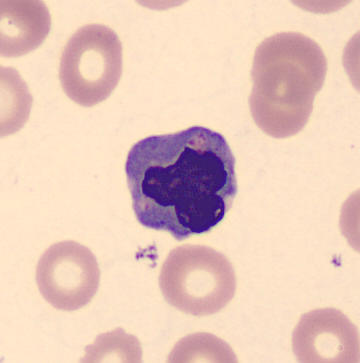
Peripheral blood smear.
Q: What type of cell is this?
A: This is a nucleated red blood cell.